Bone marrow smear — 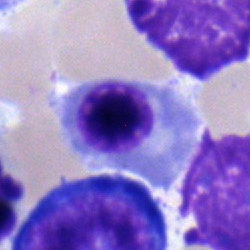

{"cell_type": "nucleated red cell", "lineage": "erythroid"}